Bone marrow smear: 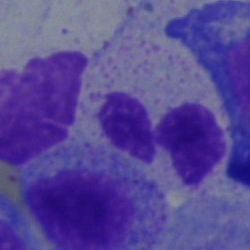

Impression — segmented neutrophil.